Bone marrow smear · 250×250 px.
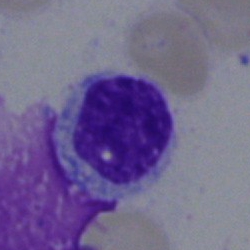

The cell shown is a lymphocyte.